Bone marrow aspirate smear — 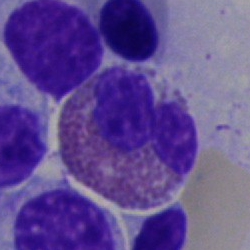 Specimen: bone marrow aspirate smear.
Cell type: eosinophil.